Peripheral blood smear.
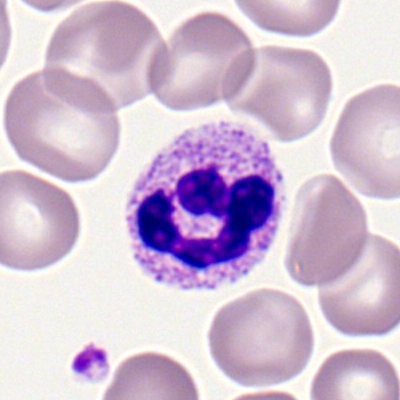
Q: What cell is this?
A: A neutrophil (segmented).